Cropped around one cell. Bone marrow aspirate smear:
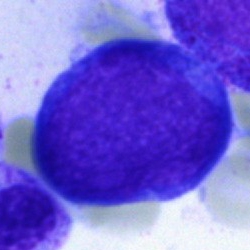 The cell type is pronormoblast.